Bone marrow aspirate smear · cropped around one cell — 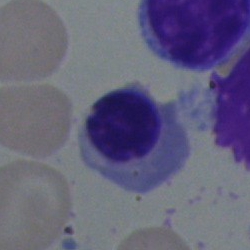
Q: What type of cell is this?
A: Nucleated red blood cell.